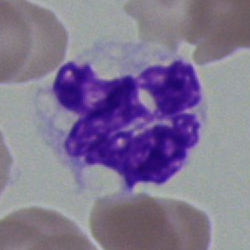 Specimen: bone marrow smear.
Cell: segmented neutrophil.
Lineage: myeloid.